Bone marrow aspirate smear
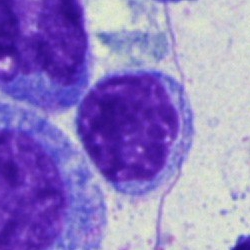
Q: What type of cell is this?
A: It is a lymphocyte.